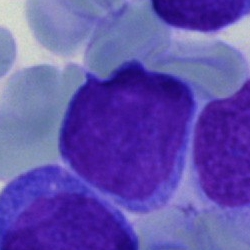Specimen: bone marrow aspirate smear.
Cell type: blast cell.